Bone marrow smear — 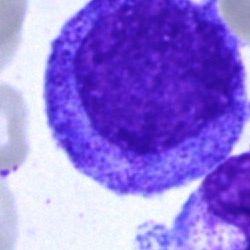 Morphology consistent with a progranulocyte.